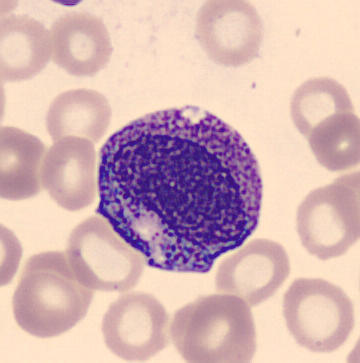

Image: Peripheral blood smear.
{"cell_type": "myelocyte", "lineage": "myeloid"}